Bone marrow smear. May-Grünwald-Giemsa/Pappenheim stain
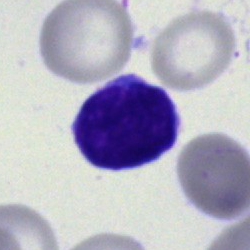 Cell at the center identified as a blast.